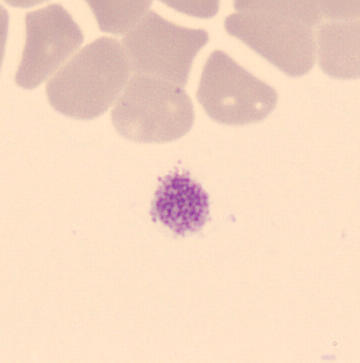

Preparation: Peripheral blood smear.
Thrombocyte.